Peripheral blood film · field centered on one cell — 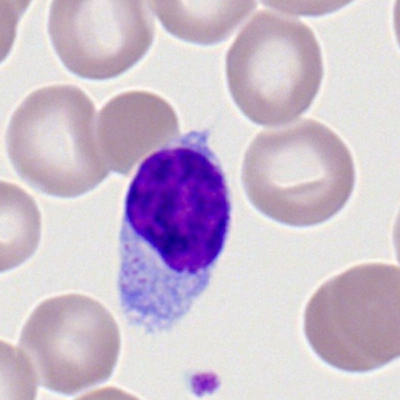 The cell is lymphocyte.